Bone marrow aspirate smear; 40× objective, oil immersion: 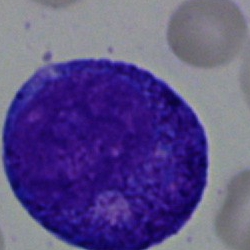 Q: What cell is this?
A: It is a promyelocyte.